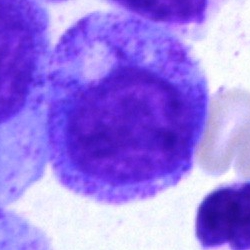
Impression → promyelocyte.